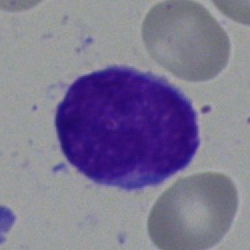Cell = lymphocyte.